Bone marrow aspirate smear — 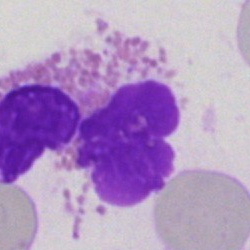 Artefact.